Bone marrow smear.
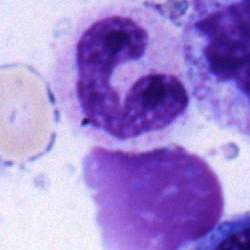 Impression → polymorphonuclear neutrophil.